May-Grünwald-Giemsa/Pappenheim stain; bone marrow smear — 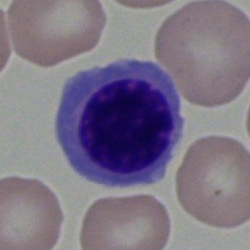 Normoblast.